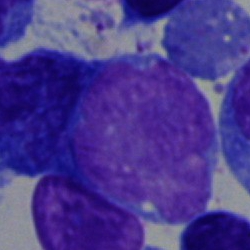

A blast.